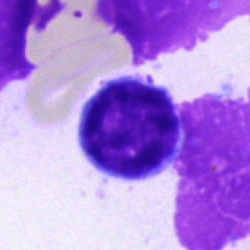
Q: Which cell type is shown here?
A: It is a lymphocyte.